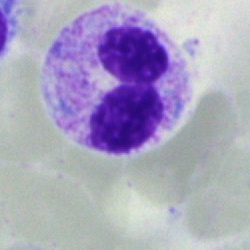
Morphology — segmented neutrophil.